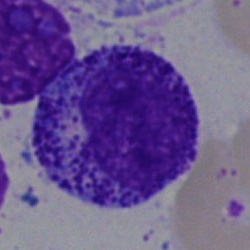Q: Which cell type is shown here?
A: A progranulocyte.